Bone marrow smear
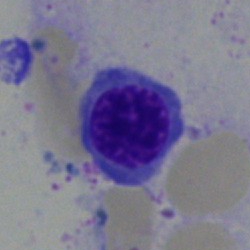
This is a nucleated red cell.